Bone marrow smear.
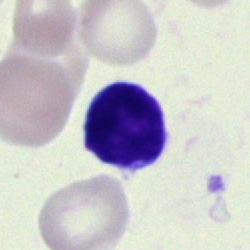 Morphology — lymphocyte.